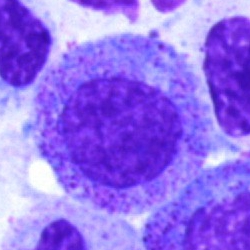 A myelocyte on a bone marrow smear.